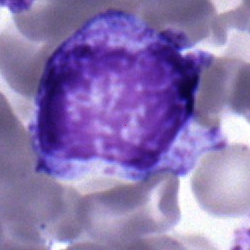 Single-cell crop from a bone marrow smear: myelocyte.